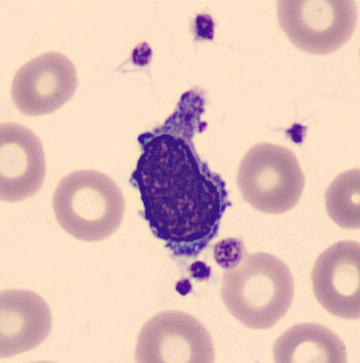
Cell at the center identified as a lymphocyte.

Preparation: Automated cell imaging (CellaVision DM96). Peripheral blood film.